Peripheral blood smear.
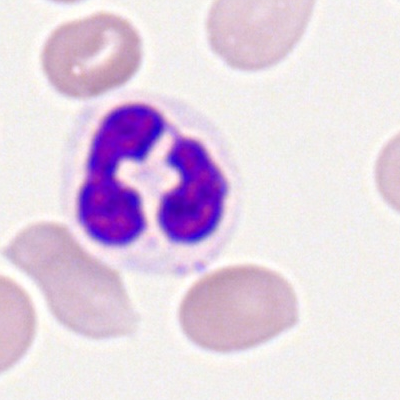Q: Identify the cell.
A: A neutrophil (segmented).